Peripheral blood smear — 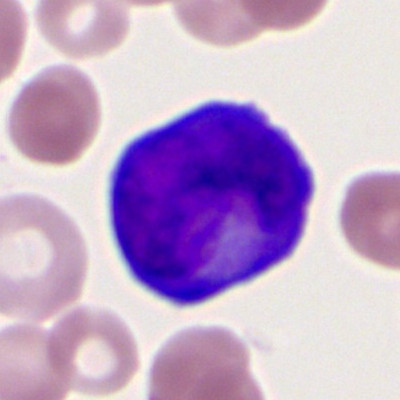
Cell type: myeloblast.